Bone marrow aspirate smear; May-Grünwald-Giemsa stain — 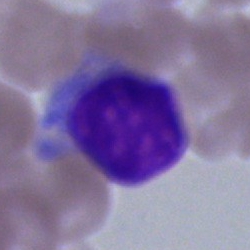Cell at the center identified as an artefact.